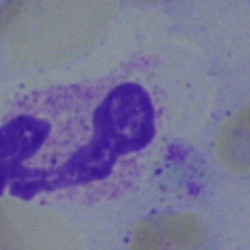
Bone marrow aspirate smear, cell at the center — segmented neutrophil.